Bone marrow aspirate smear: 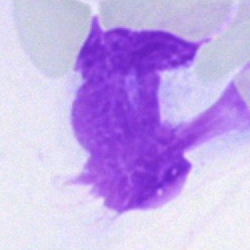Artifact.